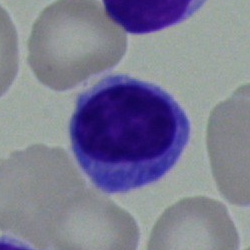 Morphology consistent with a lymphocyte.